May-Grünwald-Giemsa/Pappenheim stain; bone marrow smear — 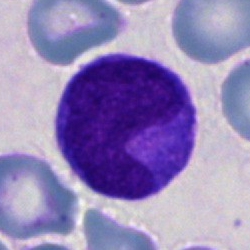Morphology consistent with a monocyte.